Bone marrow aspirate smear.
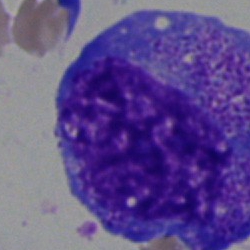

The cell shown is a promyelocyte.